Bone marrow smear: 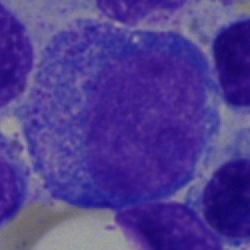

Q: What is shown here?
A: A progranulocyte.